Bone marrow aspirate smear — 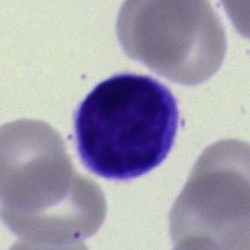 Q: What is the morphological classification of this cell?
A: A lymphocyte.